250×250; bone marrow aspirate smear: 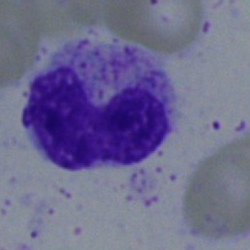

Showing a band-form neutrophil.